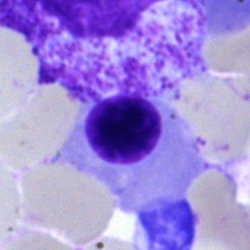

Morphology → erythroblast.